Pappenheim-stained · bone marrow aspirate smear · brightfield, 40× oil-immersion objective.
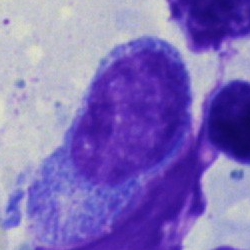

Morphology → blast.